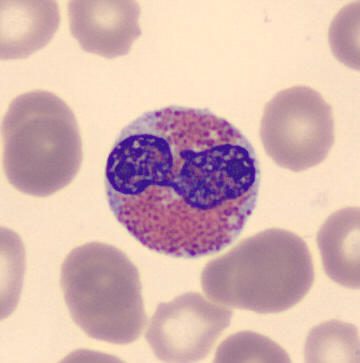Peripheral blood film.

Q: Identify the cell.
A: An eosinophilic granulocyte.